Cell of interest centered in the field; May-Grünwald-Giemsa stain; bone marrow aspirate smear:
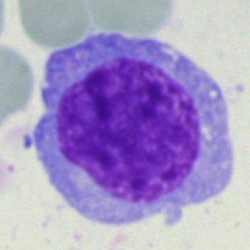 The morphological class is blast.